Bone marrow aspirate smear. Brightfield, 40× oil-immersion objective: 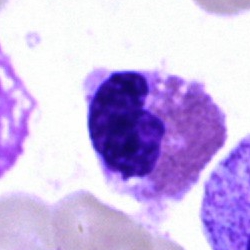Cell type — eosinophil.